Cell of interest centered in the field · May-Grünwald-Giemsa/Pappenheim stain · bone marrow smear: 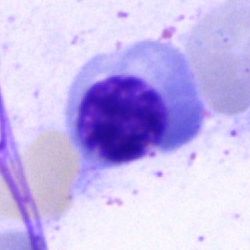
Impression → nucleated red cell.